Bone marrow aspirate smear.
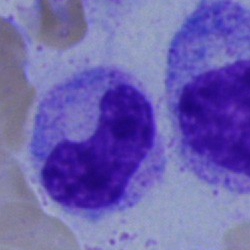{"cell_type": "band neutrophil"}